Bone marrow smear: 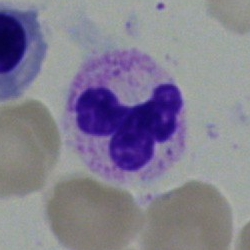
Q: What is the morphological classification of this cell?
A: This is a segmented neutrophil.